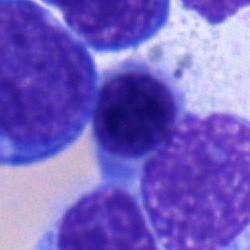Cell type: normoblast.